Bone marrow smear:
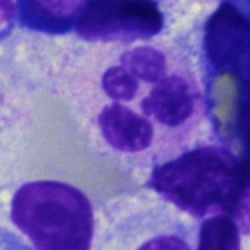

Morphology — polymorphonuclear neutrophil.